Bone marrow smear — 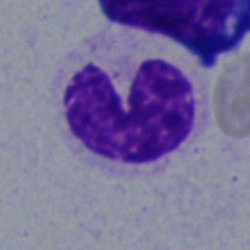
A band neutrophil.